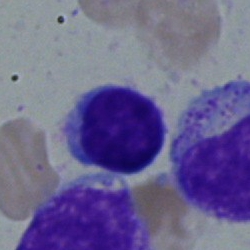Specimen: bone marrow smear.
Classification: lymphocyte.